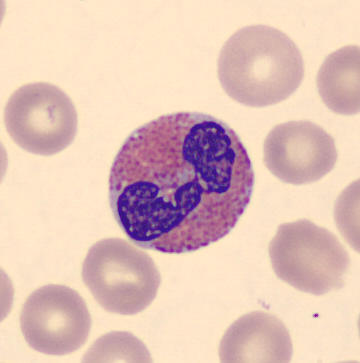Identified as an eosinophil.